Bone marrow smear. May-Grünwald-Giemsa stain
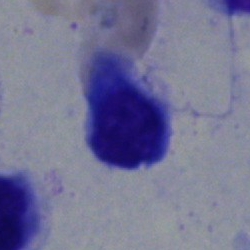
Specimen: bone marrow aspirate smear.
Morphological class: nucleated red cell.
Lineage: erythroid.